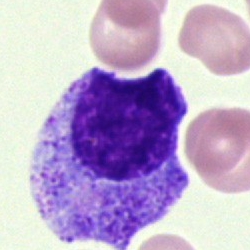

Morphology consistent with an erythroblast.